Peripheral blood film — 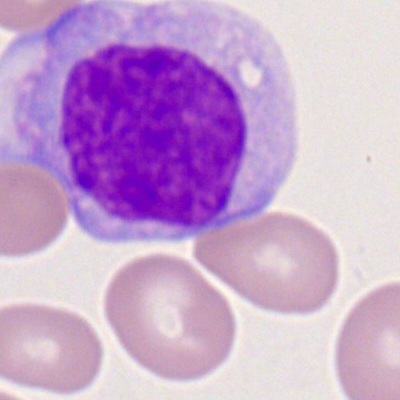Q: Identify the cell.
A: This is a monoblast.